250 by 250 pixels. Bone marrow smear: 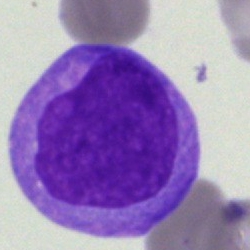
The classification is blast.